Bone marrow smear.
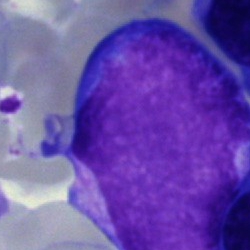
Blast.